Cell of interest centered in the field; bone marrow aspirate smear — 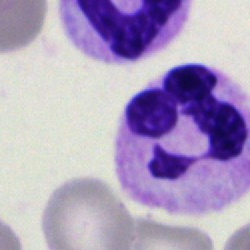
The cell shown is a polymorphonuclear neutrophil.